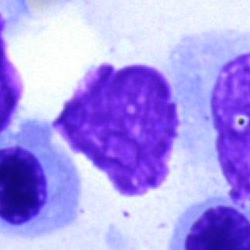
Showing an artefact.